Bone marrow smear — 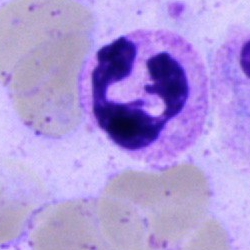 Classification: neutrophil (segmented).